Bone marrow aspirate smear — 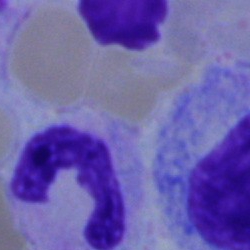Q: What is the morphological classification of this cell?
A: Stab cell.